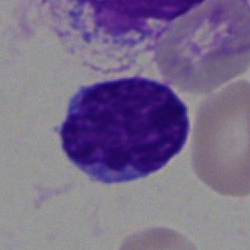 Morphology consistent with a blast.